Peripheral blood smear: 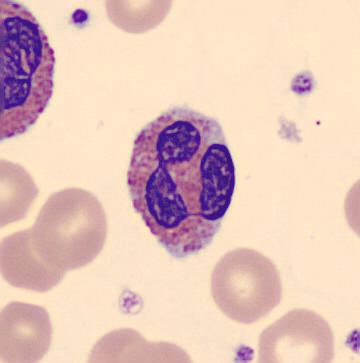Cell: eosinophilic granulocyte.